Bone marrow smear:
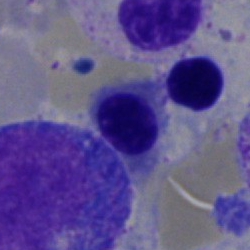A nucleated red cell.